Bone marrow aspirate smear: 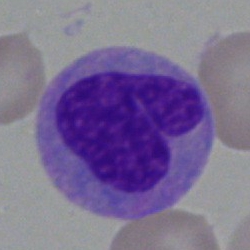
{"cell_type": "monocyte", "lineage": "myeloid"}